Bone marrow aspirate smear; May-Grünwald-Giemsa stain — 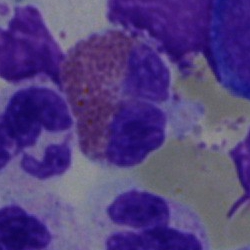 Specimen: bone marrow aspirate smear.
Classification: eosinophilic granulocyte.